Bone marrow smear.
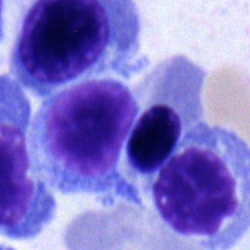

Impression → lymphocyte.